Bone marrow aspirate smear: 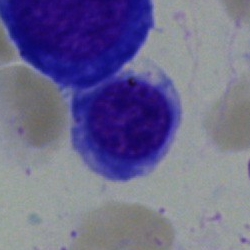Morphology consistent with a nucleated red blood cell.